Brightfield, 40× oil-immersion objective. Cell of interest centered in the field. Bone marrow smear:
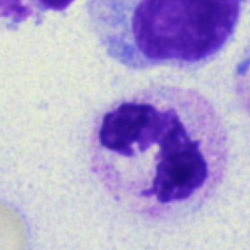Impression — neutrophil (segmented).